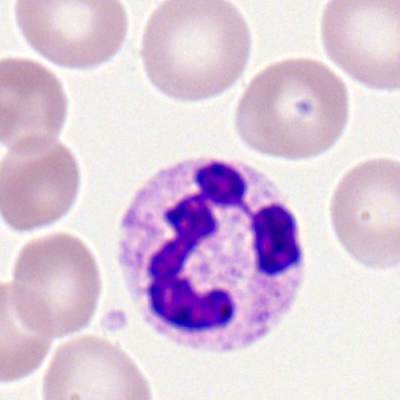

Morphology — segmented neutrophil.